Pappenheim-stained. Bone marrow smear — 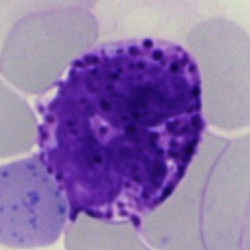

Morphological class: basophil.